Bone marrow smear; brightfield, 40× oil-immersion objective — 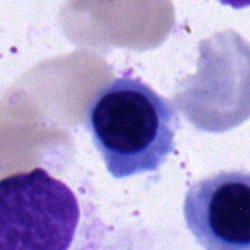Specimen: bone marrow smear.
Morphological class: nucleated red cell.
Lineage: erythroid.